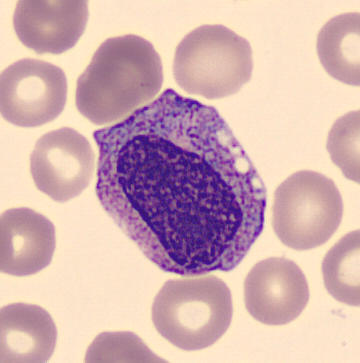The classification is promyelocyte. Preparation: CellaVision DM96 digital cell image. Peripheral blood film.